Bone marrow smear · single-cell crop
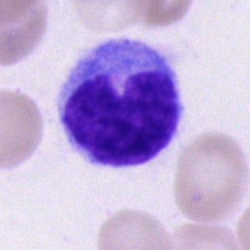{"cell_type": "monocyte", "lineage": "myeloid"}